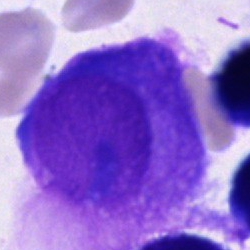
Q: What type of cell is this?
A: A plasmacyte.